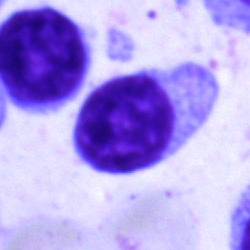

A lymphocyte on a bone marrow smear.